Bone marrow smear
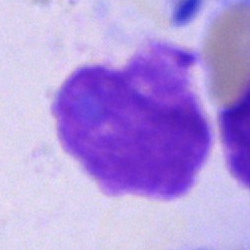Q: What is shown here?
A: It is an unidentifiable cell.